Brightfield, 40× oil-immersion objective; bone marrow smear.
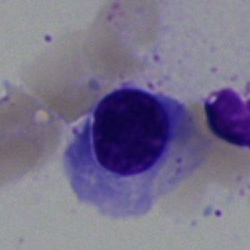Impression → normoblast.